Peripheral blood film
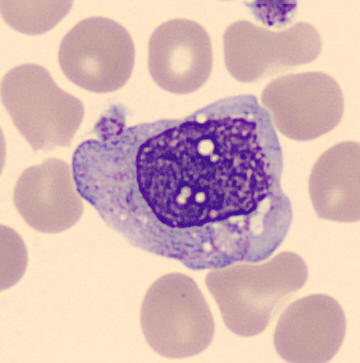 Impression → monocyte.